Bone marrow aspirate smear — 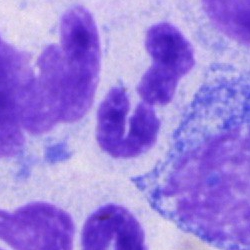 The cell shown is a polymorphonuclear neutrophil.